Bone marrow smear. May-Grünwald-Giemsa stain:
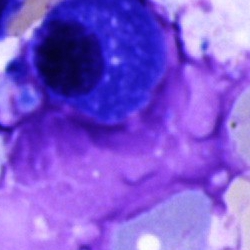
Morphology → plasmacyte.